Bone marrow aspirate smear: 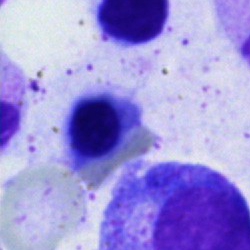Q: What type of cell is this?
A: Normoblast.